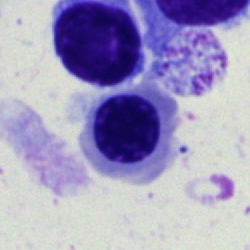

Classification — normoblast.